Bone marrow smear — 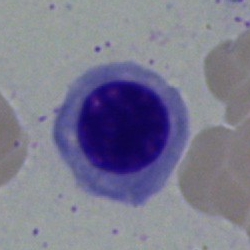Classification — nucleated red cell.